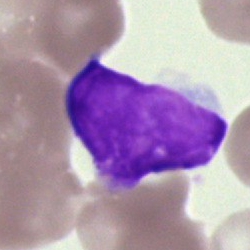Cell at the center identified as a lymphocyte.